Bone marrow aspirate smear:
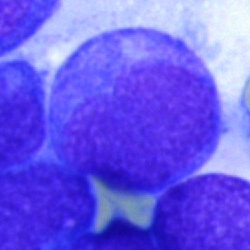 {"cell_type": "blast"}